Pappenheim-stained · bone marrow aspirate smear: 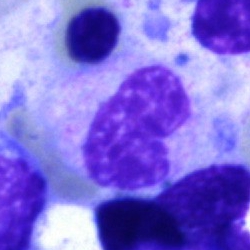

Stab cell.